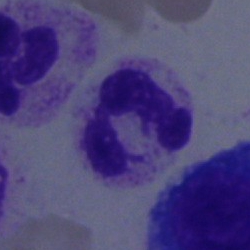
Q: What is the morphological classification of this cell?
A: Segmented neutrophil.